Bone marrow aspirate smear — 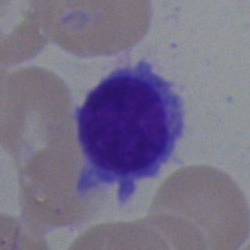 Q: Identify the cell.
A: This is a plasmacyte.